Brightfield microscopy, 40× oil immersion · bone marrow aspirate smear.
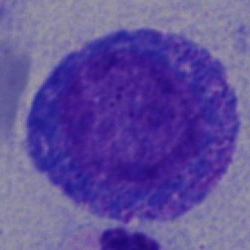
Classification — progranulocyte.